40× objective, oil immersion · bone marrow smear
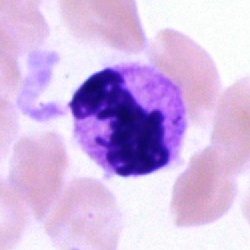Q: Identify the cell.
A: It is a polymorphonuclear neutrophil.